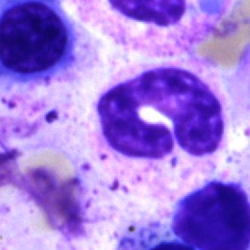

Band neutrophil.